Bone marrow aspirate smear. May-Grünwald-Giemsa stain — 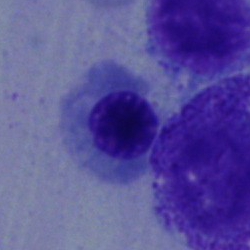
A nucleated red blood cell.